Bone marrow aspirate smear.
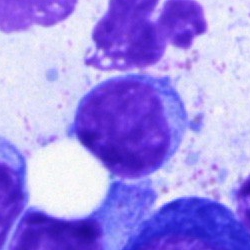 This is a lymphocyte.